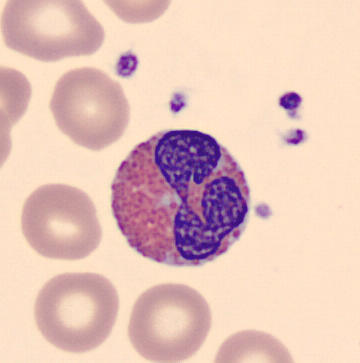

Classification: eosinophilic granulocyte. 360 by 363 pixels · peripheral blood smear.